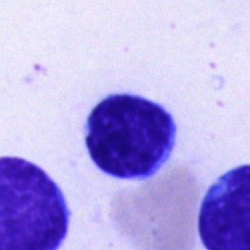Cell at the center identified as a lymphocyte.